Bone marrow smear — 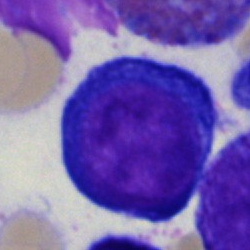Cell type — pronormoblast.